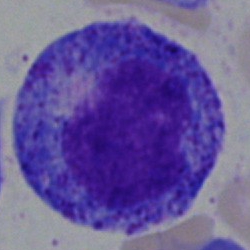 Q: What is the morphological classification of this cell?
A: Progranulocyte.